Bone marrow smear; MGG-stained; brightfield, 40× oil-immersion objective: 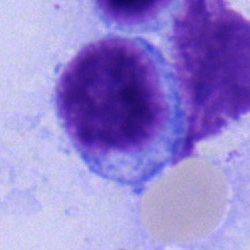 Lymphocyte.